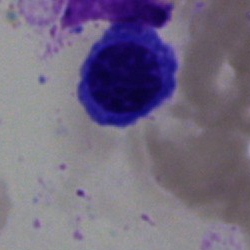 Cell type — nucleated red blood cell.